May-Grünwald-Giemsa stain · field centered on one cell · bone marrow aspirate smear
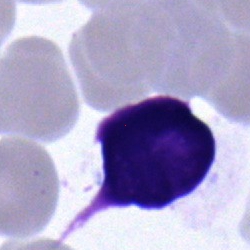 Impression → lymphocyte.